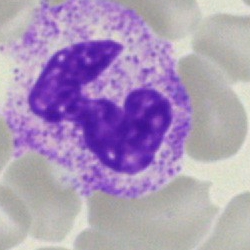Single-cell crop from a bone marrow smear: neutrophil (segmented).